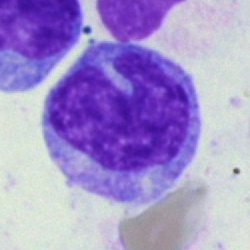Classification: monocyte.